Bone marrow aspirate smear — 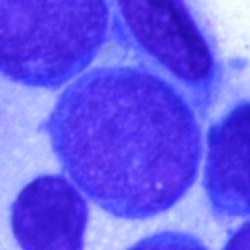 Morphology — blast.